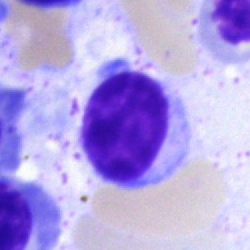Impression → lymphocyte.